Bone marrow smear — 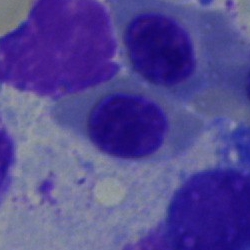

The cell shown is a normoblast.